Bone marrow aspirate smear
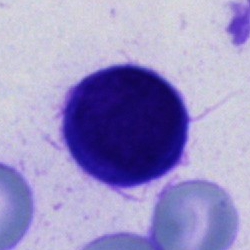 Q: What is shown here?
A: This is an unidentifiable cell.